Bone marrow smear.
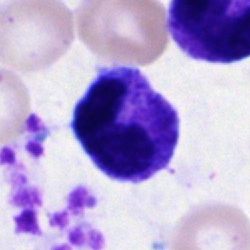 Q: Which cell type is shown here?
A: Segmented neutrophil.